Peripheral blood film
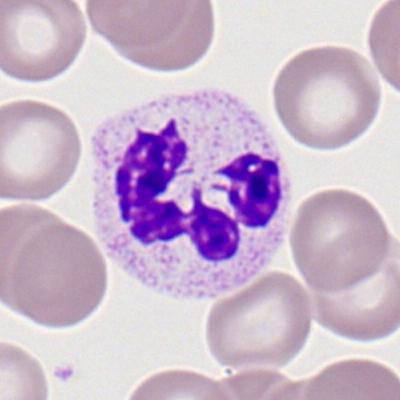Showing a polymorphonuclear neutrophil.